40× objective, oil immersion · single-cell crop · bone marrow aspirate smear.
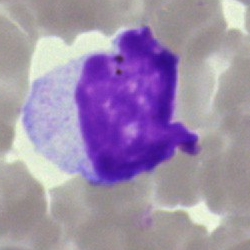{"cell_type": "blast"}